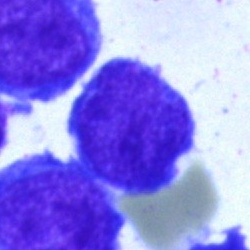{"cell_type": "blast"}